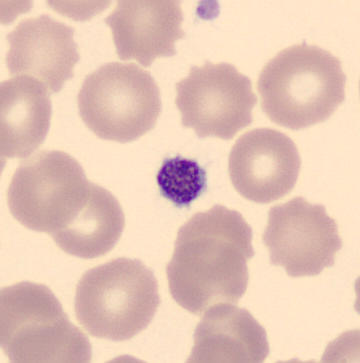 Impression → platelet (thrombocyte).
Peripheral blood film. May-Grünwald-Giemsa-stained.